Bone marrow aspirate smear · May-Grünwald-Giemsa stain.
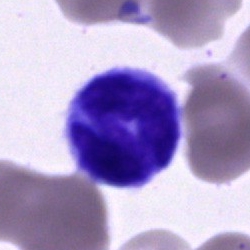 Specimen: bone marrow aspirate smear.
Cell type: unidentifiable cell.